Bone marrow smear:
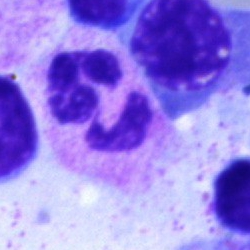

Impression — segmented neutrophil.